40× objective, oil immersion; image size 250×250; bone marrow aspirate smear:
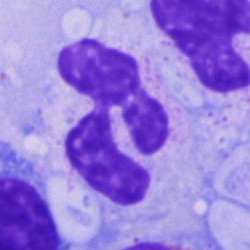

Polymorphonuclear neutrophil.